Bone marrow aspirate smear: 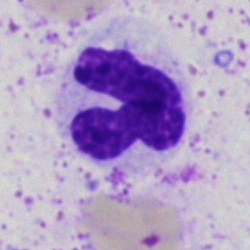 A polymorphonuclear neutrophil.